Bone marrow smear — 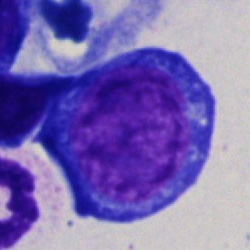Showing a proerythroblast.